Bone marrow smear — 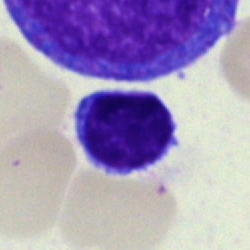Q: Identify the cell.
A: It is a lymphocyte.